Bone marrow smear
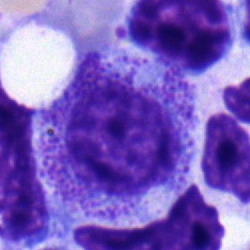Myelocyte.